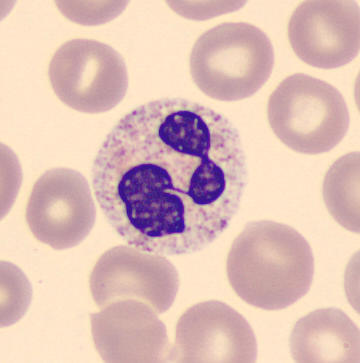Image: Peripheral blood film. May Grünwald-Giemsa stain. Q: What type of cell is this?
A: A segmented neutrophil.